Bone marrow aspirate smear
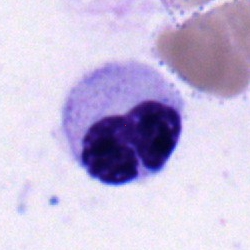
Segmented neutrophil.